Bone marrow aspirate smear: 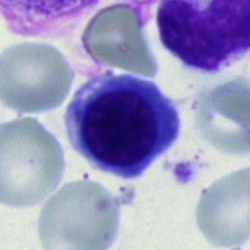

Q: Which cell type is shown here?
A: This is an erythroblast.